Bone marrow smear. 250×250. Brightfield, 40× oil-immersion objective — 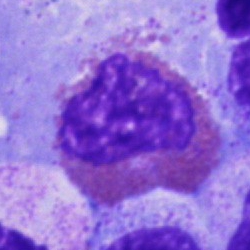
Cell = eosinophilic granulocyte.